Bone marrow smear · 250×250 px:
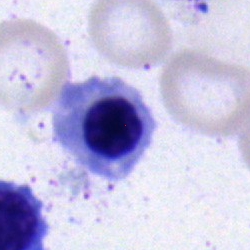

Erythroblast.